Bone marrow smear:
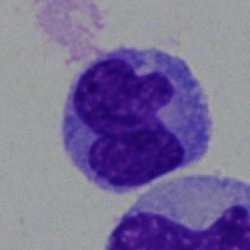

Morphology consistent with a monocyte.